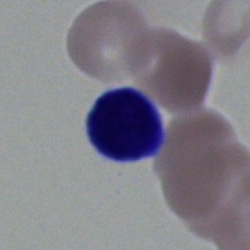

{"cell_type": "lymphocyte"}